Bone marrow aspirate smear · single-cell crop:
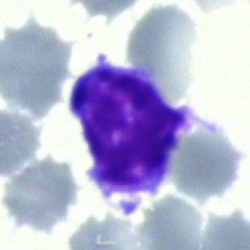 Specimen: bone marrow aspirate smear.
Cell type: lymphocyte.
Lineage: lymphoid.